Peripheral blood smear.
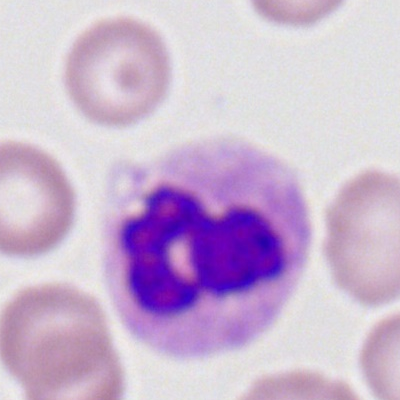
Morphology consistent with a neutrophil (segmented).